Cell of interest centered in the field · bone marrow smear: 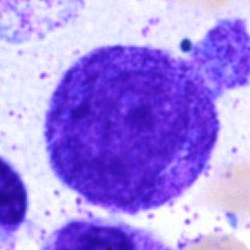 Impression — progranulocyte.